Bone marrow smear.
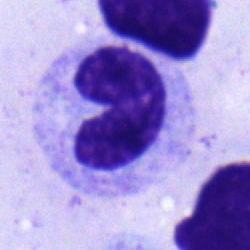
Cell at the center identified as a neutrophil (band).